Bone marrow smear — 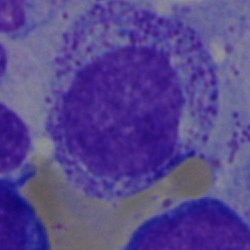
{"cell_type": "myelocyte"}